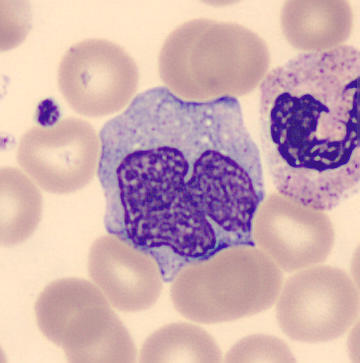Impression — monocyte.

Preparation: Peripheral blood film · 360 by 363 pixels.